Image size 250×250 · bone marrow aspirate smear:
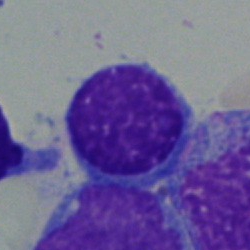

The cell is lymphocyte.